Bone marrow smear; 250 by 250 pixels
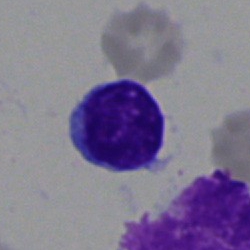The cell is lymphocyte.